Bone marrow aspirate smear — 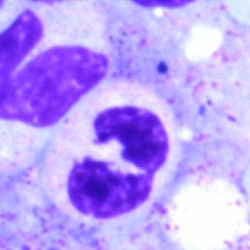

Specimen: bone marrow smear.
Cell type: neutrophil (segmented).
Lineage: myeloid.